Bone marrow smear
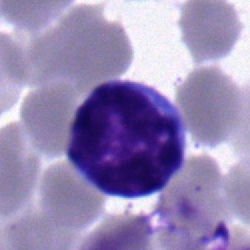
Cell type: lymphocyte.